Bone marrow smear · 250×250 px · 40× objective, oil immersion:
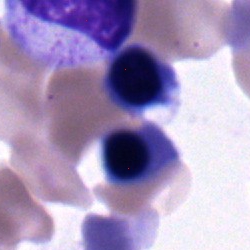

The cell shown is a promyelocyte.